Bone marrow aspirate smear — 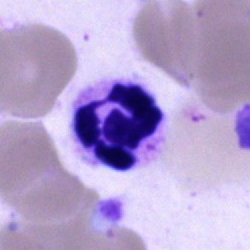 Specimen: bone marrow aspirate smear.
Classification: polymorphonuclear neutrophil.
Lineage: myeloid.